Bone marrow smear:
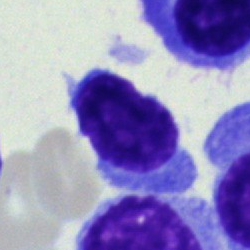 Cell type = lymphocyte.